Pappenheim-stained · bone marrow smear
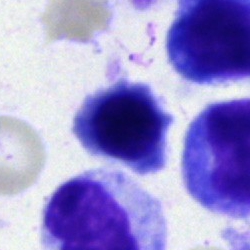

Specimen: bone marrow smear.
Morphological class: nucleated red cell.